Bone marrow smear.
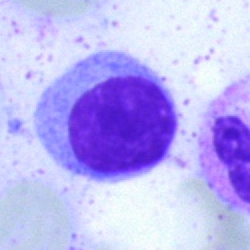Specimen: bone marrow smear.
Morphological class: lymphocyte.